Bone marrow aspirate smear:
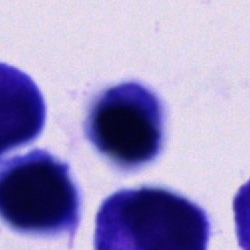
An unidentifiable cell.